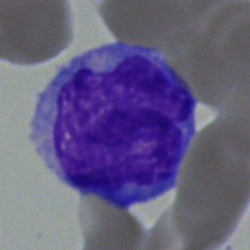Q: What cell is this?
A: A monocyte.